Bone marrow smear: 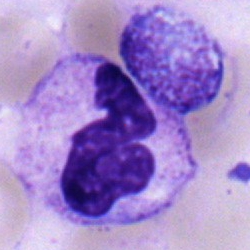

The morphological class is neutrophil (segmented).